Bone marrow smear: 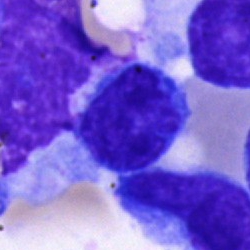{"cell_type": "lymphocyte", "lineage": "lymphoid"}